Bone marrow aspirate smear · brightfield, 40× oil-immersion objective:
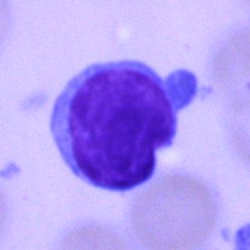Morphological class: lymphocyte.